Bone marrow smear:
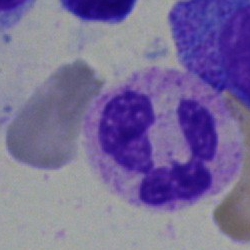

{"cell_type": "neutrophil (segmented)"}